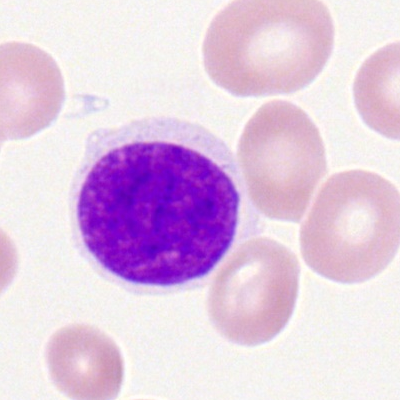

Q: What cell is this?
A: It is a lymphocyte.